Bone marrow aspirate smear:
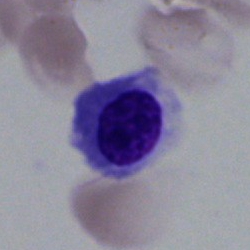Q: Identify the cell.
A: This is an erythroblast.